Bone marrow aspirate smear.
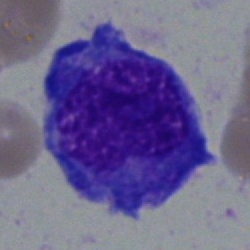Q: What is shown here?
A: It is a blast cell.